Peripheral blood film. Romanowsky-type stain. Cell of interest centered in the field:
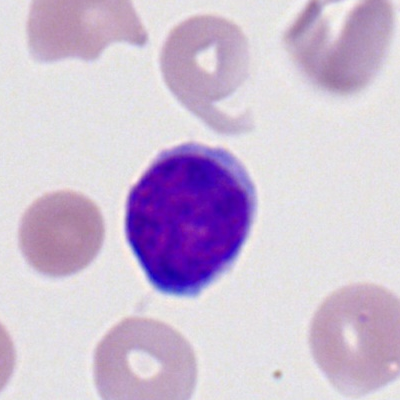

Cell at the center identified as a typical lymphocyte.